Bone marrow aspirate smear — 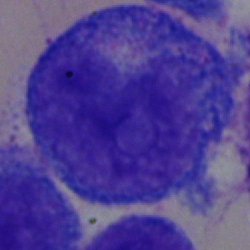 Morphological class = progranulocyte.